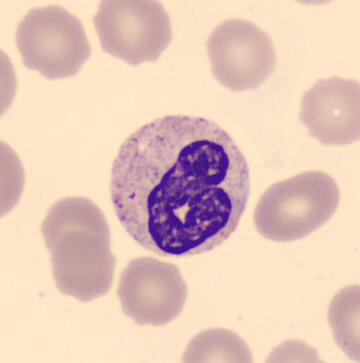

A band neutrophil.

Image: Peripheral blood smear. Cell of interest centered in the field. 360×363 px.